Bone marrow aspirate smear: 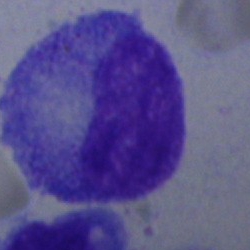 Classification: metamyelocyte.